Cropped around one cell; brightfield, 40× oil-immersion objective; bone marrow aspirate smear:
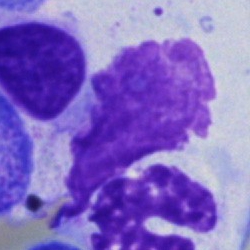
Specimen: bone marrow smear.
Cell type: artefact.